Bone marrow aspirate smear — 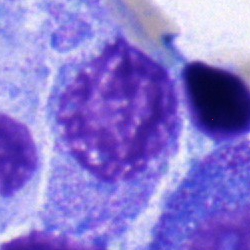
Cell type = myelocyte.